Peripheral blood smear — 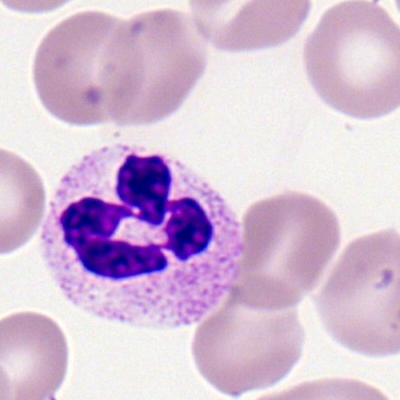Cell type = polymorphonuclear neutrophil.